250×250 px · single-cell crop · bone marrow aspirate smear.
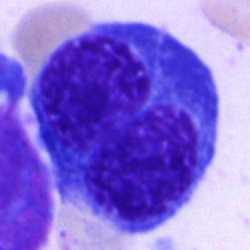 An erythroblast.